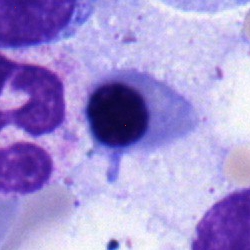 Specimen: bone marrow aspirate smear.
Cell: nucleated red blood cell.
Lineage: erythroid.